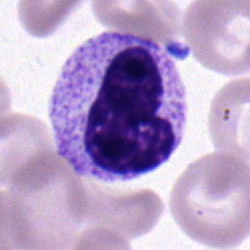
Impression — band neutrophil.